Bone marrow aspirate smear: 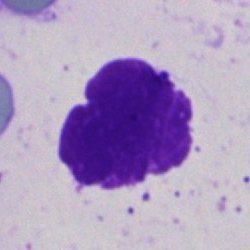

The cell is artifact.